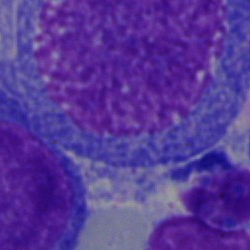 Classification — blast.